250×250 px; bone marrow smear:
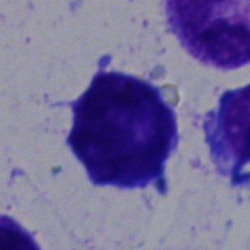
Q: What is the morphological classification of this cell?
A: It is a lymphocyte.